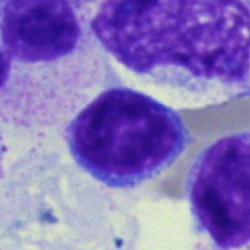 Classification — lymphocyte.